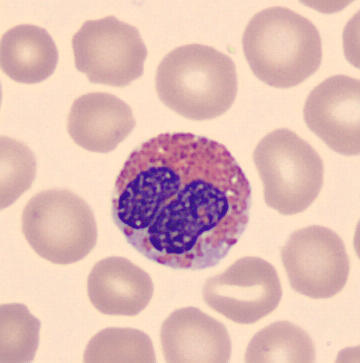
Image size 360×363. Peripheral blood film. Cropped around one cell.

Q: Identify the cell.
A: It is an eosinophil.